Bone marrow aspirate smear: 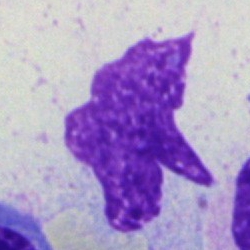Impression — artifact.